Bone marrow smear:
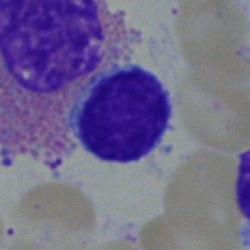
Lymphocyte.